40× oil immersion · bone marrow aspirate smear: 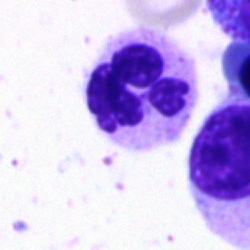 Specimen: bone marrow aspirate smear.
Cell: polymorphonuclear neutrophil.